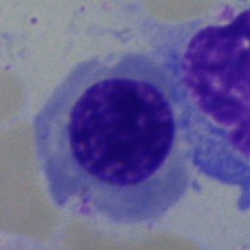 A nucleated red cell on a bone marrow smear.